Bone marrow smear — 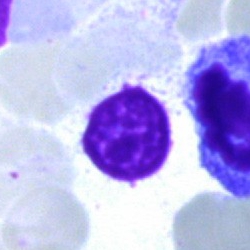
Cell at the center identified as an artefact.